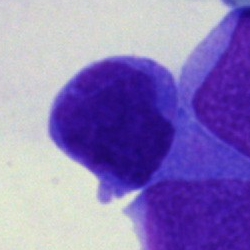
Morphology → blast.